360×363 px · peripheral blood smear — 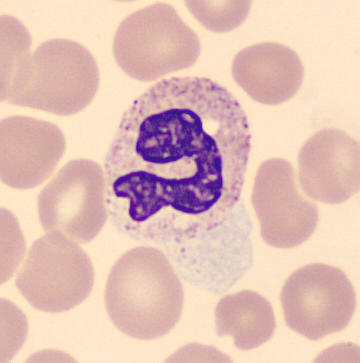

Band neutrophil.